Field centered on one cell · bone marrow aspirate smear:
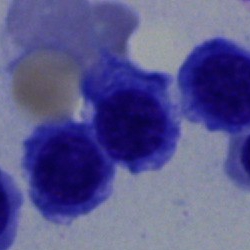
Cell type = nucleated red blood cell.